Bone marrow aspirate smear:
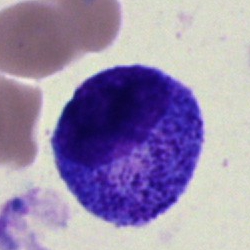 A progranulocyte.